Bone marrow smear
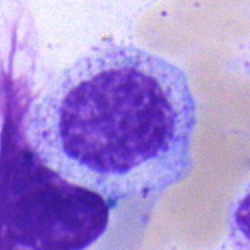

The cell shown is a myelocyte.